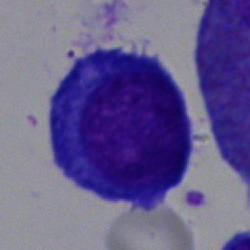
Bone marrow aspirate smear, cell at the center — plasmacyte.